Bone marrow smear; field centered on one cell; brightfield microscopy, 40× oil immersion
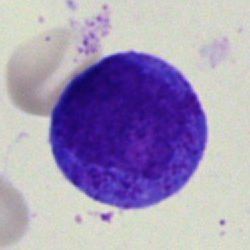Classification = promyelocyte.